Bone marrow smear:
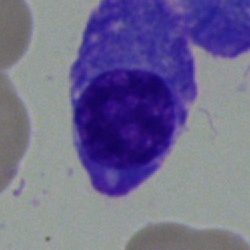The cell is plasma cell.